Brightfield, 40× oil-immersion objective; bone marrow smear: 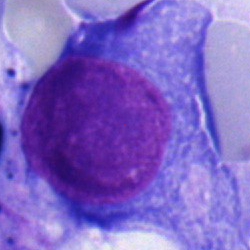Morphology — plasma cell.